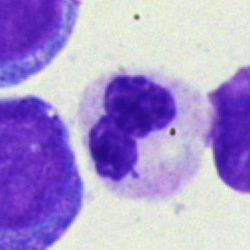
The classification is neutrophil (segmented).